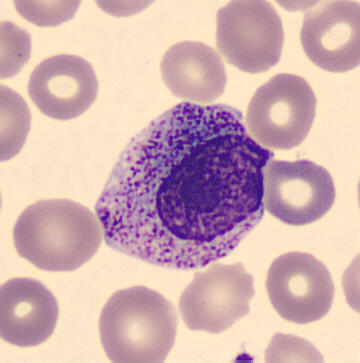 Myelocyte. May Grünwald-Giemsa stain; cell of interest centered in the field; peripheral blood smear.